Peripheral blood film.
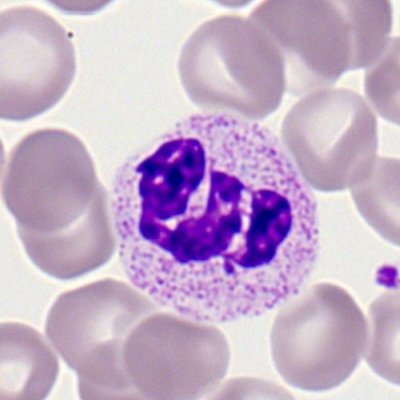

Showing a neutrophil (segmented).